Bone marrow smear — 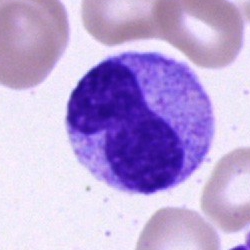This is a band neutrophil.